Bone marrow aspirate smear — 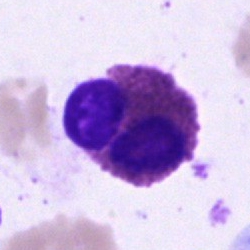
{"cell_type": "eosinophil", "lineage": "myeloid"}